Bone marrow smear · 250×250.
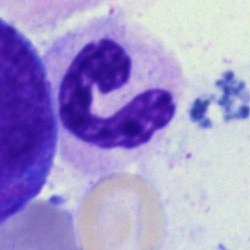
This is a segmented neutrophil.